Bone marrow aspirate smear.
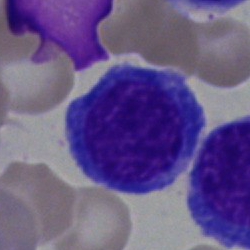

{"cell_type": "normoblast"}